Bone marrow smear. 40× oil immersion.
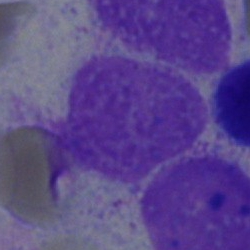The cell type is artifact.